Bone marrow aspirate smear:
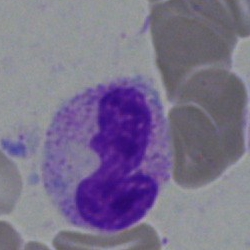 The classification is band-form neutrophil.